Bone marrow smear
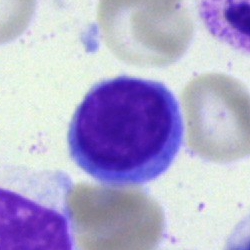

Q: What cell is this?
A: This is a lymphocyte.